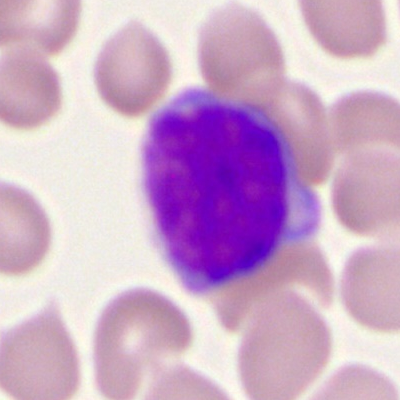
Classification — myeloblast.